Cropped around one cell. Bone marrow aspirate smear:
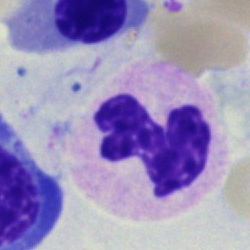 The cell is polymorphonuclear neutrophil.